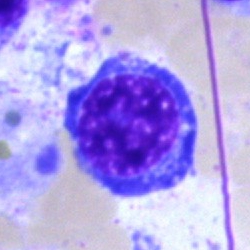

Nucleated red blood cell.